Peripheral blood film.
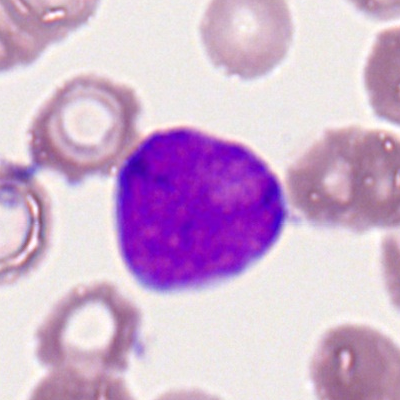 Showing a myeloblast.